Bone marrow aspirate smear — 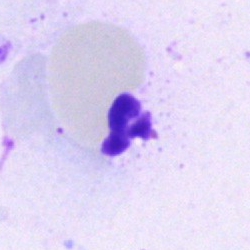
Morphology consistent with an artifact.